Bone marrow smear — 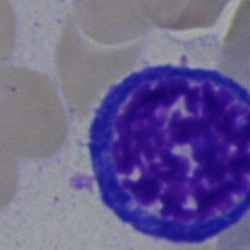Morphology — normoblast.